Peripheral blood smear.
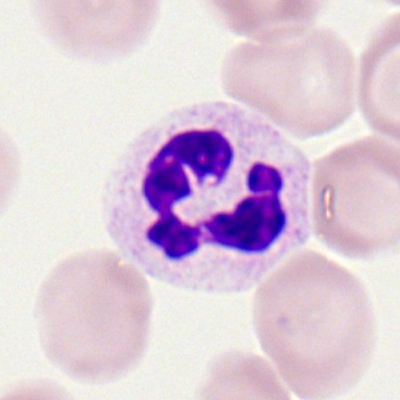 Q: What is shown here?
A: Neutrophil (segmented).